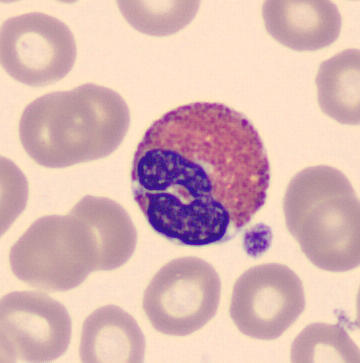The morphological class is eosinophil.
Peripheral blood film.